Field centered on one cell. Peripheral blood film. Image size 400×400
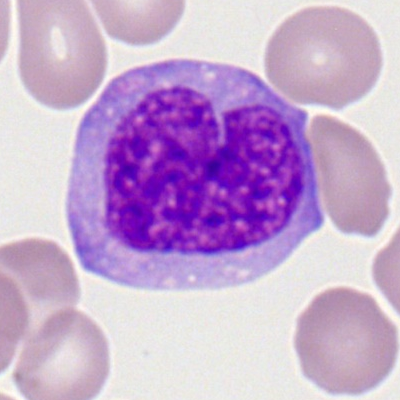
The morphological class is monocyte.